Peripheral blood smear
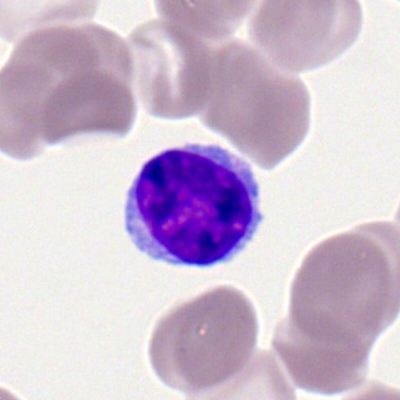 The cell type is lymphocyte.